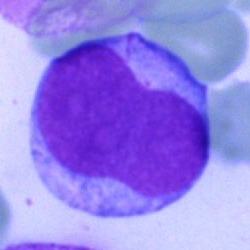Q: What type of cell is this?
A: It is a blast.